Bone marrow aspirate smear. May-Grünwald-Giemsa stain.
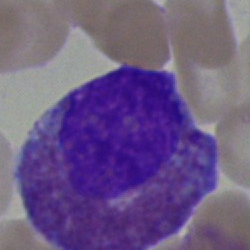 The cell type is eosinophilic granulocyte.